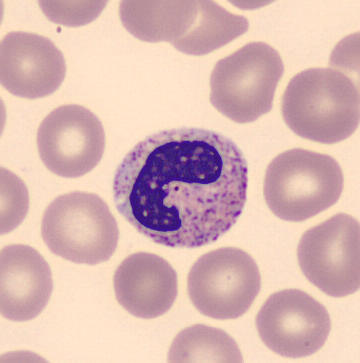

Morphology → band neutrophil. MGG-stained. Peripheral blood smear.